40× objective, oil immersion · bone marrow smear
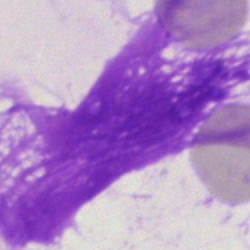

Cell at the center identified as an artefact.